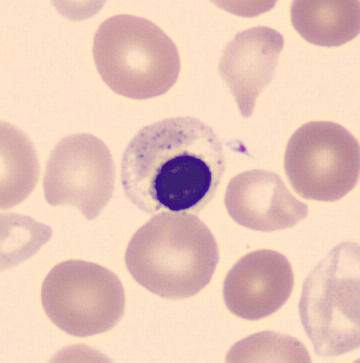Specimen: peripheral blood smear.
Cell: nucleated red cell.